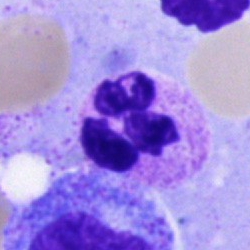 {"cell_type": "neutrophil (segmented)", "lineage": "myeloid"}